Bone marrow aspirate smear; cell of interest centered in the field:
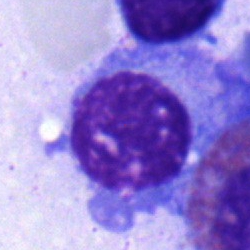
{"cell_type": "plasma cell"}